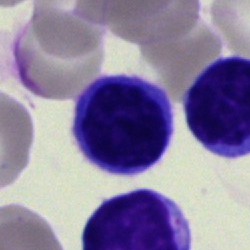 Impression — lymphocyte.